Bone marrow smear · cell of interest centered in the field — 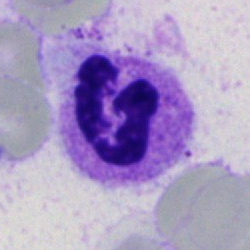

Morphology → neutrophil (segmented).